Peripheral blood film
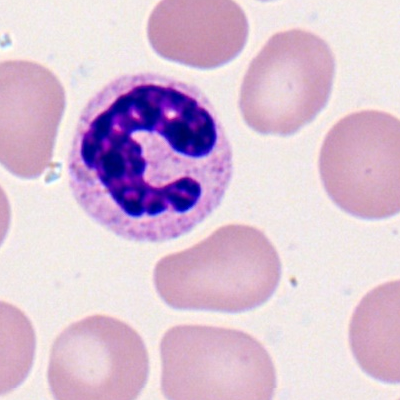Specimen: peripheral blood smear.
Classification: neutrophil (segmented).